Bone marrow aspirate smear: 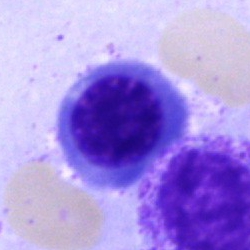
Cell type = erythroblast.